250×250. Brightfield microscopy, 40× oil immersion. Bone marrow aspirate smear — 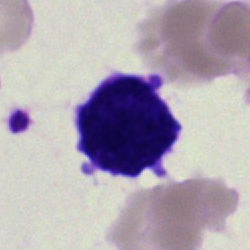
Morphological class: blast.